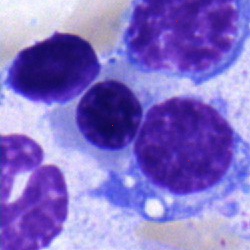
Q: What cell is this?
A: It is a nucleated red blood cell.